Cropped around one cell · bone marrow smear: 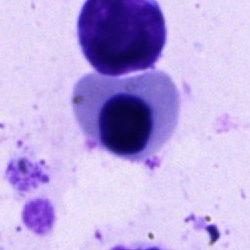
A nucleated red blood cell.